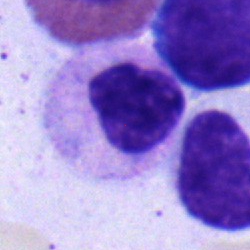
The morphological class is myelocyte.